Bone marrow smear — 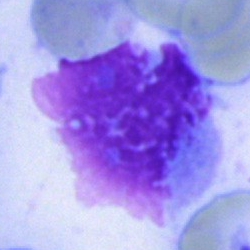
Morphology → artifact.